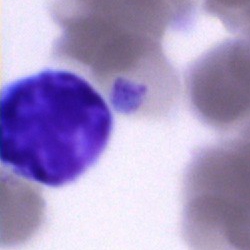 Showing a lymphocyte.